Bone marrow aspirate smear. Brightfield microscopy, 40× oil immersion. Cell of interest centered in the field
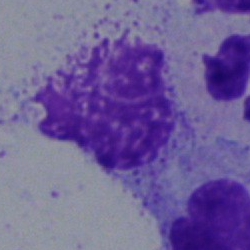{"cell_type": "artefact"}